Bone marrow smear — 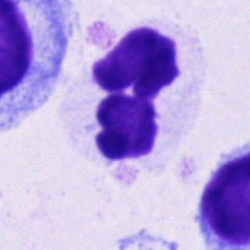 Morphological class — polymorphonuclear neutrophil.